Bone marrow smear · brightfield, 40× oil-immersion objective.
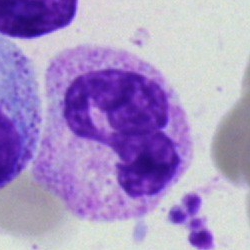

Impression — neutrophil (segmented).